Brightfield microscopy, 40× oil immersion. Bone marrow smear: 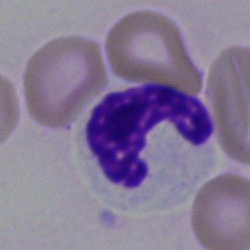

Q: What is the morphological classification of this cell?
A: Polymorphonuclear neutrophil.